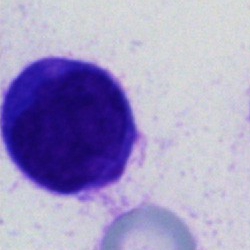 An unidentifiable cell on a bone marrow smear.